Peripheral blood smear · single-cell crop:
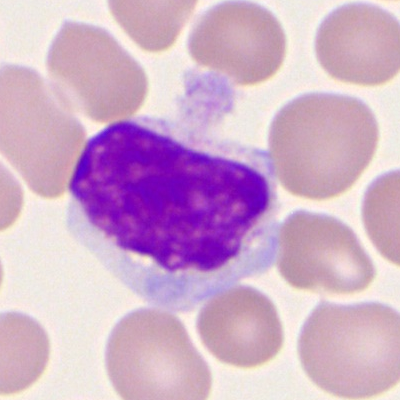Cell at the center identified as a monocyte.